Bone marrow aspirate smear · MGG-stained:
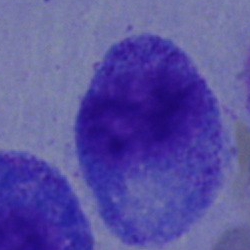 {"cell_type": "myelocyte", "lineage": "myeloid"}